Bone marrow aspirate smear · brightfield, 40× oil-immersion objective
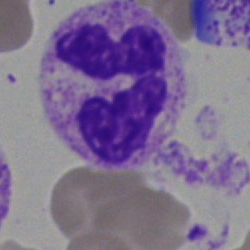
Cell — segmented neutrophil.